Bone marrow smear.
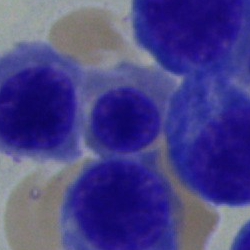This is an erythroblast.